Bone marrow smear — 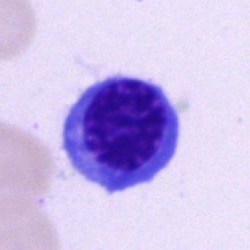 Classification — erythroblast.